Bone marrow aspirate smear.
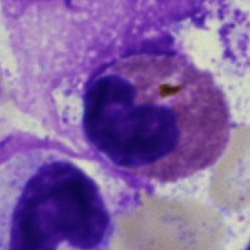
This is an eosinophilic granulocyte.